Bone marrow smear. Cell of interest centered in the field:
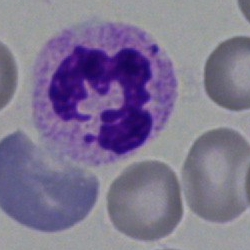
This is a polymorphonuclear neutrophil.